Bone marrow aspirate smear:
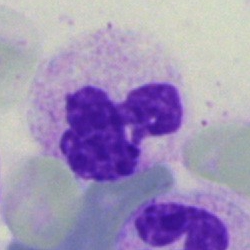 Cell = segmented neutrophil.